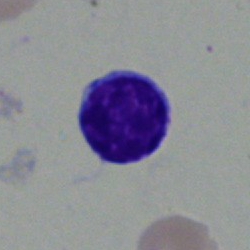 Impression — lymphocyte.